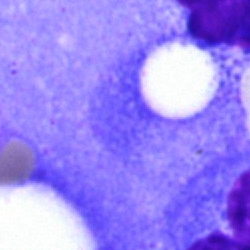 Specimen: bone marrow aspirate smear.
Classification: artifact.